Bone marrow aspirate smear
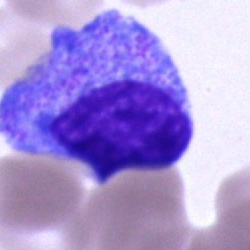The cell shown is a progranulocyte.